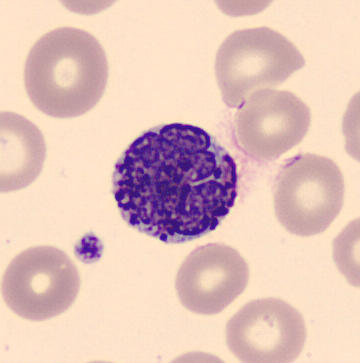
Identified as a basophilic granulocyte.
Acquisition: Peripheral blood film; imaged on a CellaVision DM96 analyser.